Bone marrow aspirate smear: 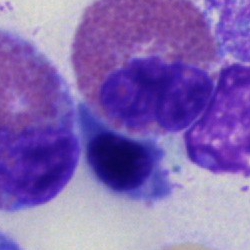 Eosinophilic granulocyte.